Bone marrow aspirate smear. 40× objective, oil immersion. Image size 250×250.
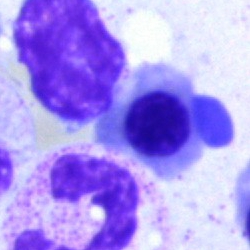 The cell shown is a normoblast.